Peripheral blood film · automated cell imaging (CellaVision DM96).
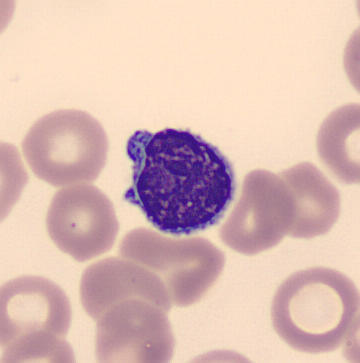 Cell at the center identified as a lymphocyte.